Bone marrow smear · image size 250×250
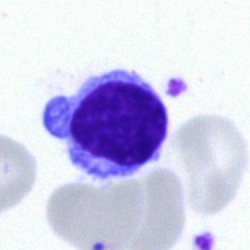
Morphology consistent with a lymphocyte.